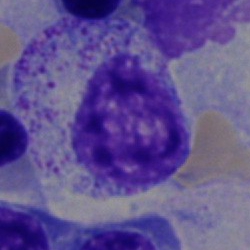

Q: What is shown here?
A: A myelocyte.